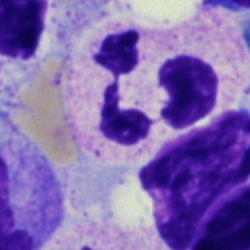
Cell — polymorphonuclear neutrophil.